Single-cell crop · bone marrow aspirate smear · 40× objective, oil immersion:
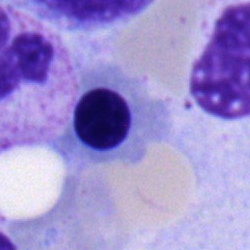Impression — nucleated red cell.